Bone marrow smear: 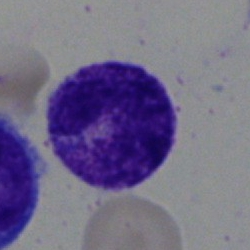
Morphology consistent with a segmented neutrophil.